Peripheral blood smear: 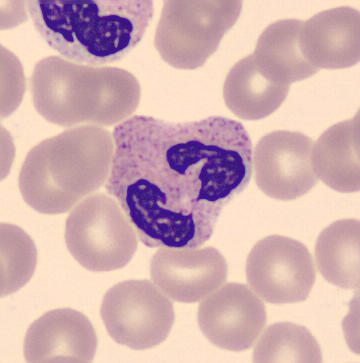

Classification = segmented neutrophil.